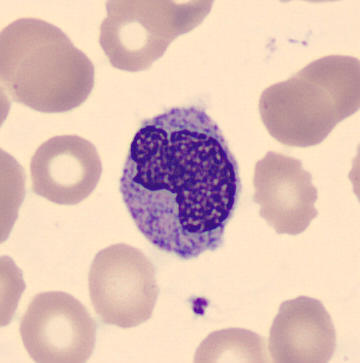The cell type is monocyte. Preparation: Peripheral blood film.